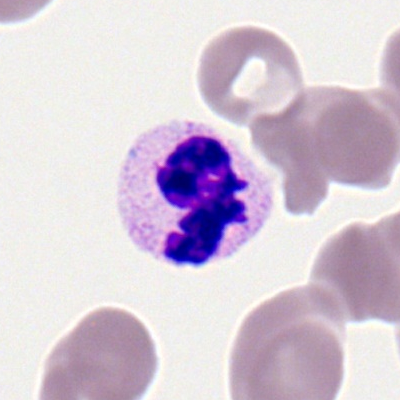

Specimen: peripheral blood smear.
Classification: polymorphonuclear neutrophil.